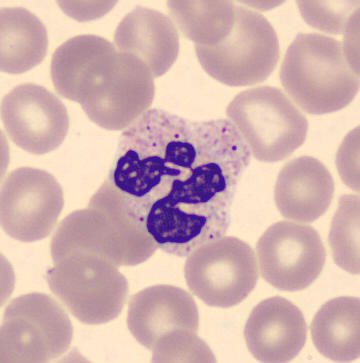 May-Grünwald-Giemsa-stained · peripheral blood film.
Cell: segmented neutrophil.